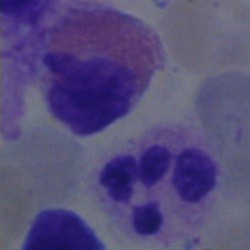Cell type = segmented neutrophil.